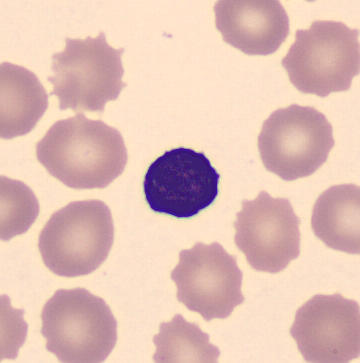 Preparation: Peripheral blood smear.
Impression — lymphocyte.